Bone marrow smear; single-cell crop
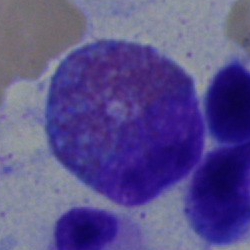Morphology consistent with an eosinophil.